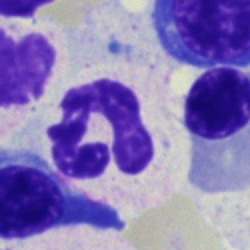
{"cell_type": "polymorphonuclear neutrophil", "lineage": "myeloid"}